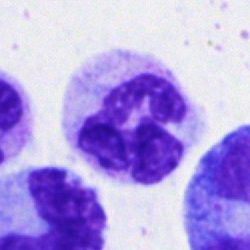
Specimen: bone marrow aspirate smear.
Cell type: segmented neutrophil.